Bone marrow aspirate smear: 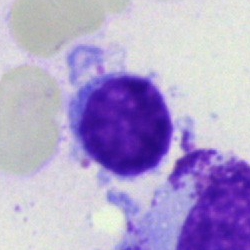{"cell_type": "lymphocyte"}